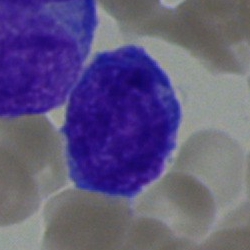

A blast.